Bone marrow aspirate smear — 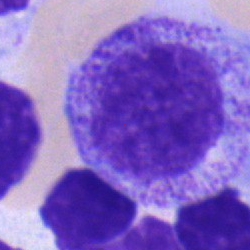

Specimen: bone marrow aspirate smear.
Cell: myelocyte.
Lineage: myeloid.